Bone marrow aspirate smear; brightfield, 40× oil-immersion objective — 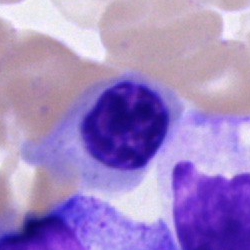
Morphology — nucleated red blood cell.